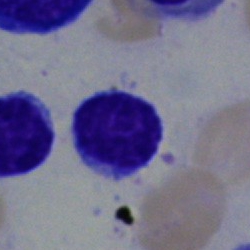

Q: What type of cell is this?
A: A lymphocyte.